250×250 px · May-Grünwald-Giemsa stain · bone marrow smear:
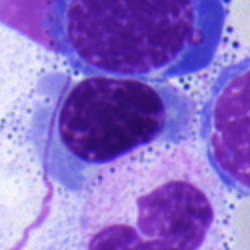 The cell shown is an erythroblast.